250×250; bone marrow smear; brightfield microscopy, 40× oil immersion
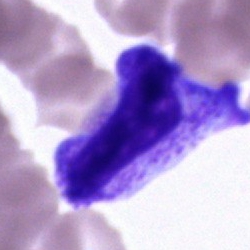

Morphology consistent with an unidentifiable cell.